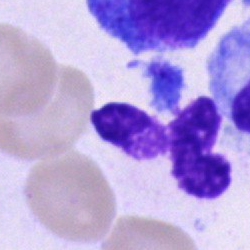 {"cell_type": "polymorphonuclear neutrophil"}